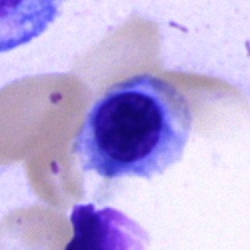 Nucleated red blood cell.